Bone marrow aspirate smear.
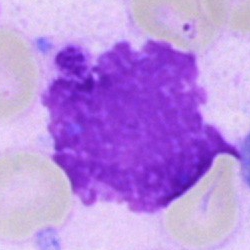 Cell — artefact.